Bone marrow aspirate smear · cell of interest centered in the field:
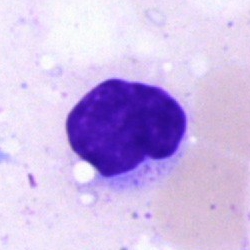The classification is artifact.